250×250. Bone marrow smear: 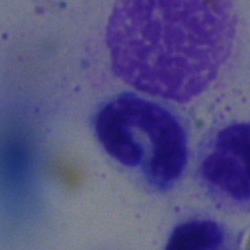

Q: Which cell type is shown here?
A: Neutrophil (segmented).